40× objective, oil immersion. Bone marrow aspirate smear — 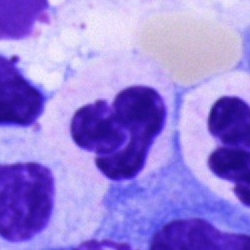Specimen: bone marrow aspirate smear.
Classification: segmented neutrophil.
Lineage: myeloid.